Bone marrow aspirate smear; 250×250 px
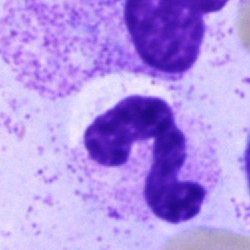Classification: segmented neutrophil.